Bone marrow smear — 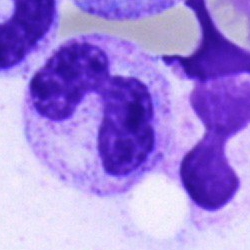
Q: What cell is this?
A: It is a segmented neutrophil.